Bone marrow aspirate smear
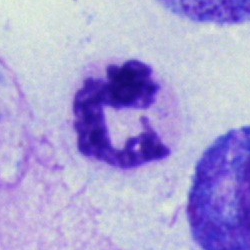

This is a neutrophil (segmented).